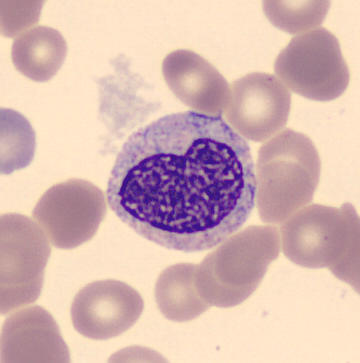Cell type: metamyelocyte.